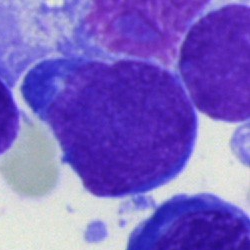 Blast.